250×250; bone marrow smear: 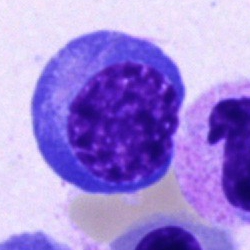The cell is nucleated red blood cell.